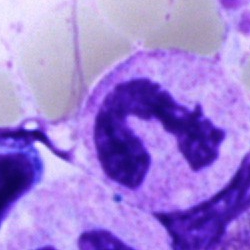
A polymorphonuclear neutrophil on a bone marrow smear.